Peripheral blood film: 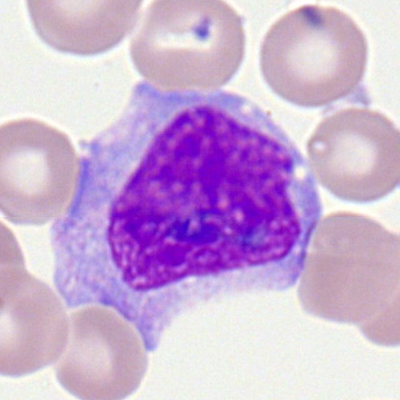 The classification is monocyte.